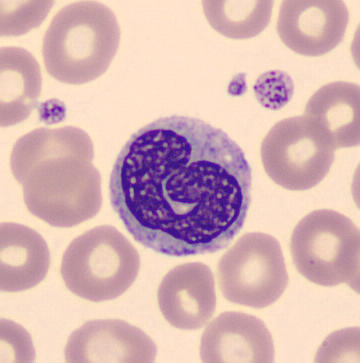
The cell shown is a monocyte.
Peripheral blood smear · 360×363.